Bone marrow aspirate smear — 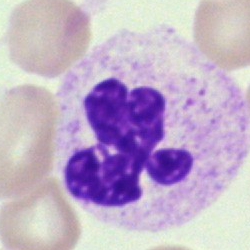 Morphology consistent with a segmented neutrophil.